Bone marrow smear; MGG-stained: 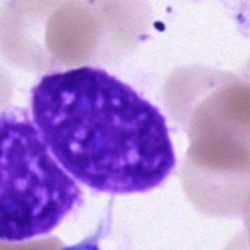 Classification: artifact.